Bone marrow smear · 250×250 px
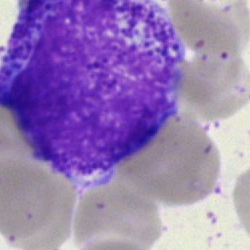
Cell at the center identified as a myelocyte.